Bone marrow smear · 250 by 250 pixels: 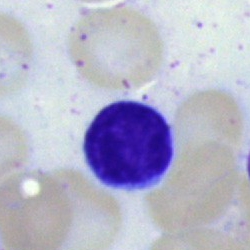 Cell at the center identified as a lymphocyte.